Bone marrow aspirate smear; May-Grünwald-Giemsa stain: 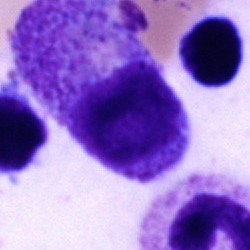The cell shown is a promyelocyte.